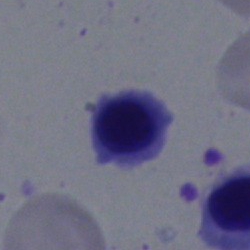Classification: nucleated red cell.